Bone marrow aspirate smear · single-cell crop:
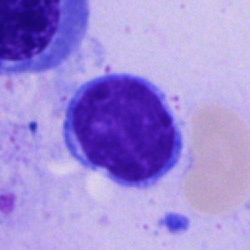 Cell type = lymphocyte.